Bone marrow smear; cell of interest centered in the field:
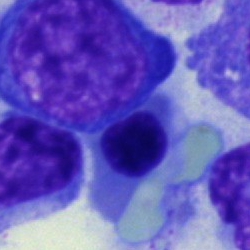
Morphological class: nucleated red blood cell.